40× objective, oil immersion · bone marrow smear.
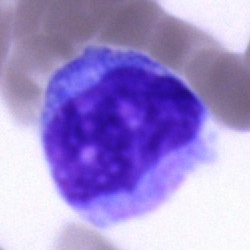 {"cell_type": "unidentifiable cell"}